Bone marrow smear — 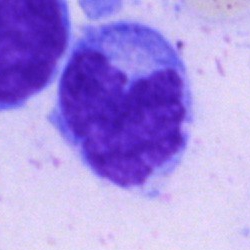Cell type = monocyte.